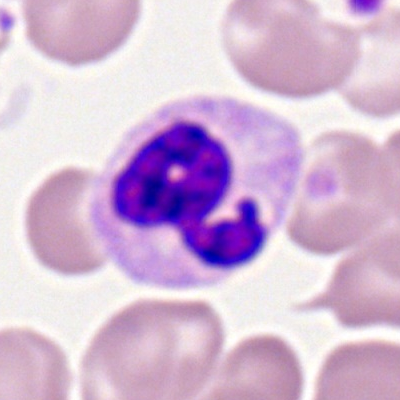 Classification — segmented neutrophil.